Cell of interest centered in the field; bone marrow smear
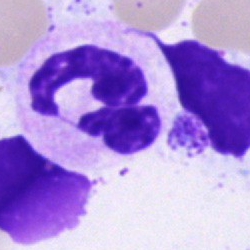This is a segmented neutrophil.